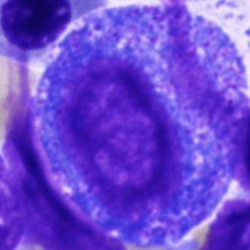

A promyelocyte.